Bone marrow aspirate smear: 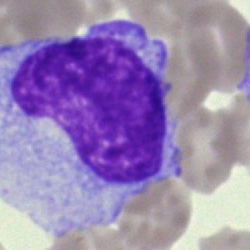
Q: What is shown here?
A: Unidentifiable cell.